Bone marrow smear.
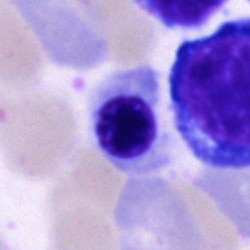 Specimen: bone marrow smear.
Classification: nucleated red blood cell.